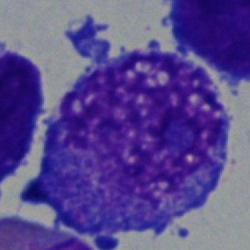Specimen: bone marrow aspirate smear.
Classification: progranulocyte.